Bone marrow aspirate smear
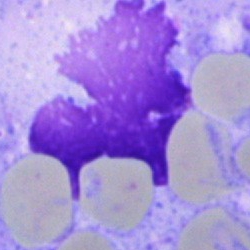Showing an artifact.